Bone marrow smear.
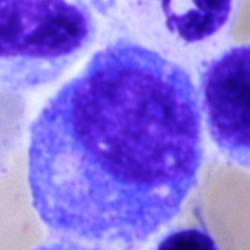

Cell type — progranulocyte.